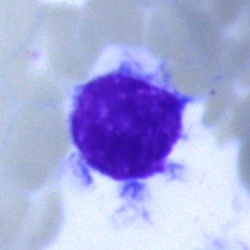Morphology — lymphocyte.